Brightfield microscopy, 40× oil immersion · bone marrow aspirate smear
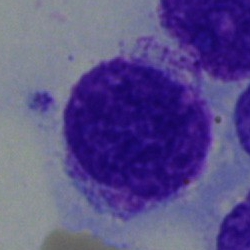
The classification is myelocyte.